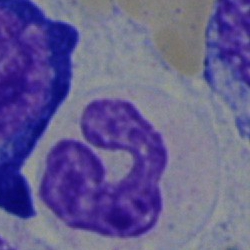
Morphological class = segmented neutrophil.